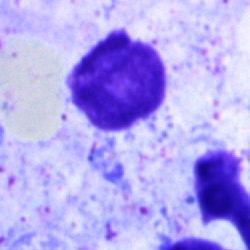

Q: What is shown here?
A: This is an artifact.